Field centered on one cell; bone marrow smear:
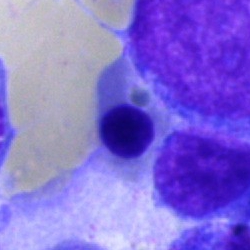Morphology consistent with a nucleated red blood cell.